Bone marrow aspirate smear
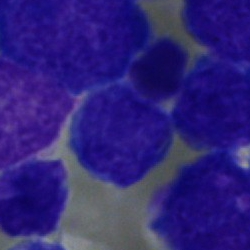Q: Which cell type is shown here?
A: This is a blast.